Bone marrow aspirate smear
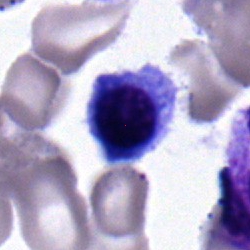 Nucleated red cell.